Cropped around one cell; bone marrow aspirate smear — 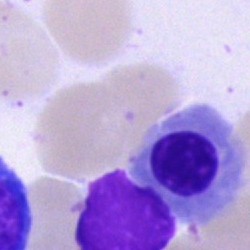

Classification = normoblast.